Bone marrow smear — 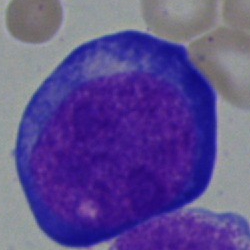
The classification is proerythroblast.